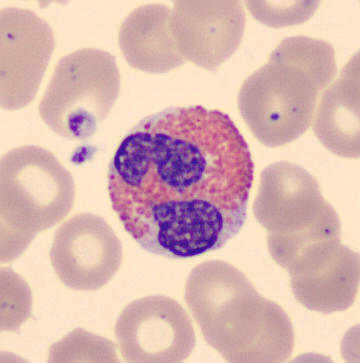 The cell type is eosinophil.